Bone marrow aspirate smear · MGG-stained · brightfield microscopy, 40× oil immersion.
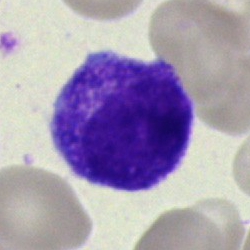 Q: What is shown here?
A: This is a myelocyte.